MGG-stained. Bone marrow smear — 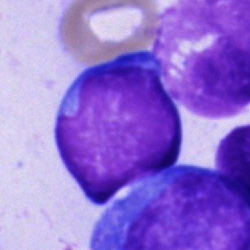

Q: What cell is this?
A: It is a blast cell.